Bone marrow aspirate smear — 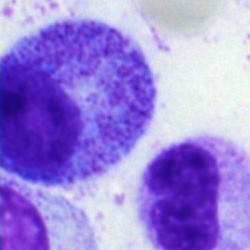 A myelocyte.